Bone marrow smear · 250×250 px:
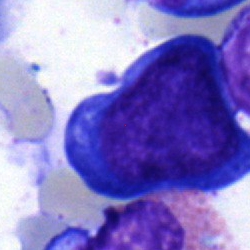 Impression — proerythroblast.